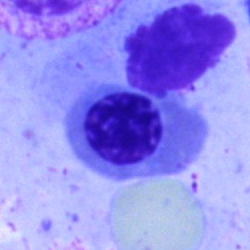
A nucleated red cell on a bone marrow smear.